Bone marrow smear; brightfield microscopy, 40× oil immersion
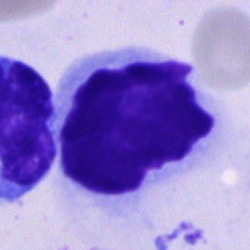 Classification — artefact.